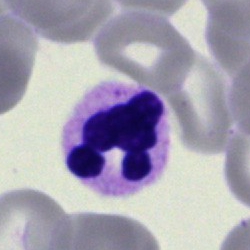 Polymorphonuclear neutrophil.